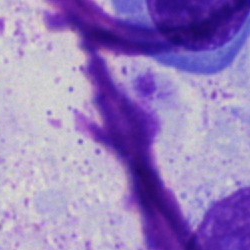

Q: What is shown here?
A: Artefact.